Bone marrow smear: 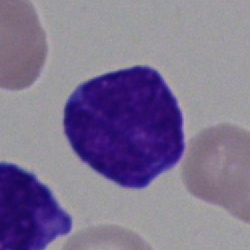A blast cell.